360×363 px · CellaVision DM96 · peripheral blood smear:
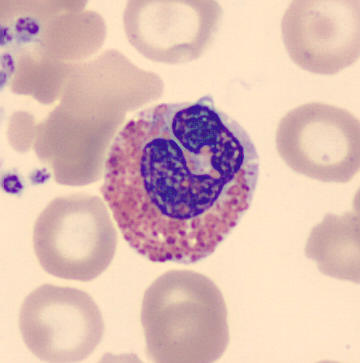The cell shown is an eosinophil.